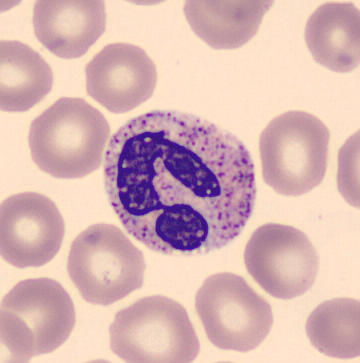This is a segmented neutrophil.